Single-cell crop · MGG-stained · bone marrow aspirate smear: 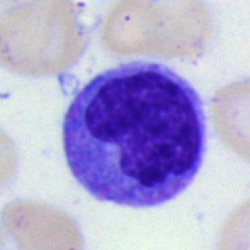Cell at the center identified as a monocyte.